Bone marrow aspirate smear; 40× objective, oil immersion
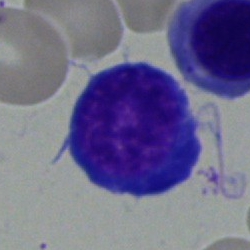

This is an erythroblast.